Bone marrow smear; image size 250×250: 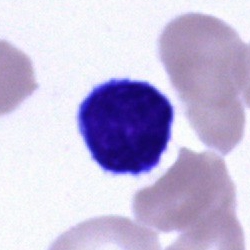{"cell_type": "lymphocyte"}